Peripheral blood film: 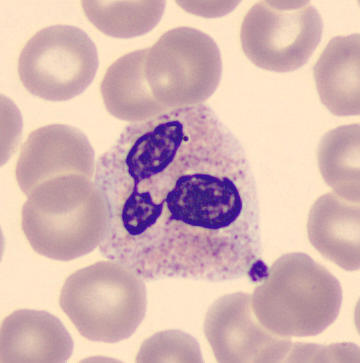
The cell type is polymorphonuclear neutrophil.